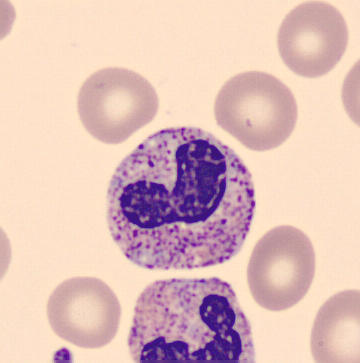 A band-form neutrophil on a peripheral blood smear.